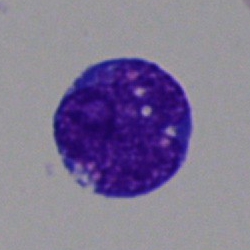
Impression — blast cell.